Bone marrow smear · May-Grünwald-Giemsa stain · single-cell crop.
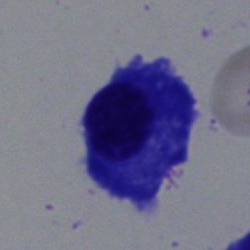 Impression — plasmacyte.